Bone marrow aspirate smear: 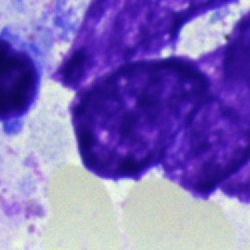
Q: What is shown here?
A: It is an artefact.